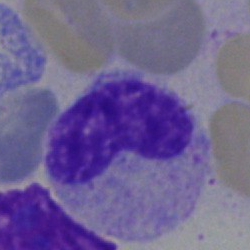Morphology consistent with a stab cell.